Bone marrow smear.
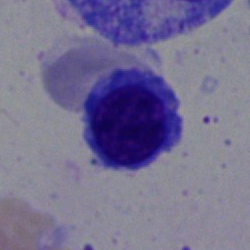Impression → erythroblast.